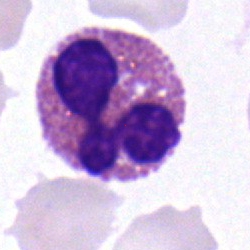
Specimen: bone marrow aspirate smear.
Classification: eosinophil.
Lineage: myeloid.